Pappenheim-stained · bone marrow smear · 40× objective, oil immersion:
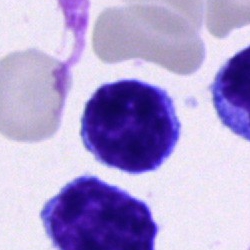
The cell shown is a lymphocyte.